250×250 · bone marrow aspirate smear — 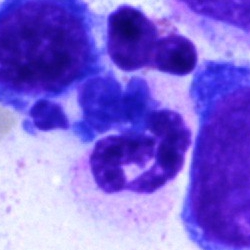Q: What is shown here?
A: This is a polymorphonuclear neutrophil.